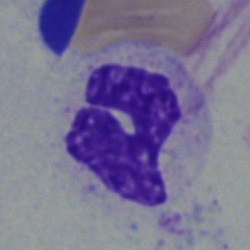 Morphology consistent with a neutrophil (band).